Field centered on one cell; bone marrow smear
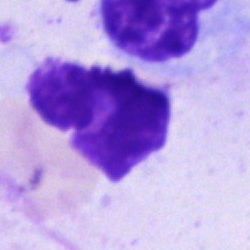 Cell at the center identified as an artifact.